Bone marrow smear · 250 by 250 pixels: 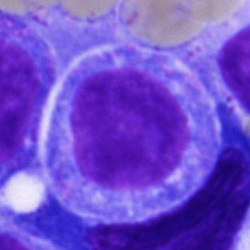
Morphological class: blast.